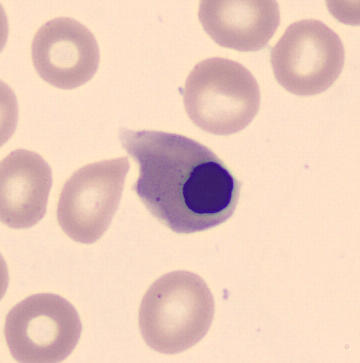
A nucleated red blood cell.
Image: Peripheral blood smear.